Bone marrow smear: 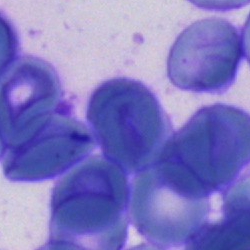Other cell.